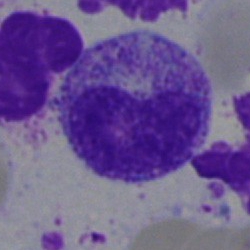 Morphological class — myelocyte.